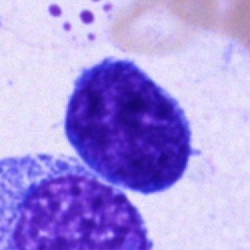
Morphology — blast cell.